Bone marrow smear. Field centered on one cell. Brightfield microscopy, 40× oil immersion — 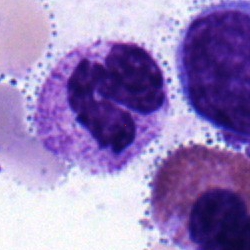 Classification — neutrophil (segmented).